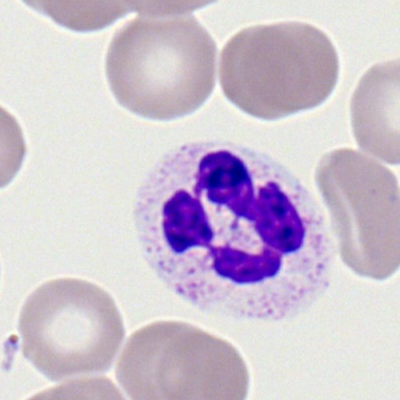The cell shown is a polymorphonuclear neutrophil.